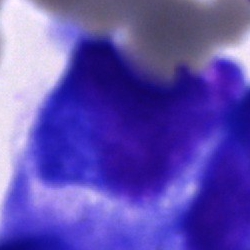

Impression → blast.